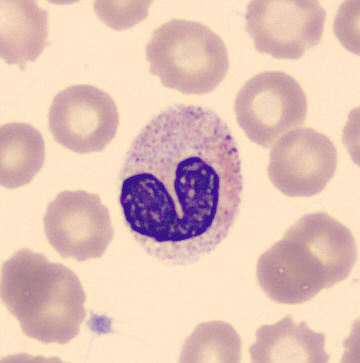Acquisition: MGG-stained.
Specimen: peripheral blood smear.
Cell type: stab cell.
Lineage: myeloid.